Bone marrow smear. Field centered on one cell:
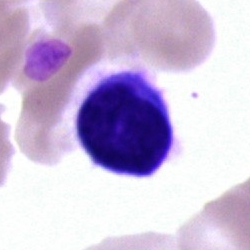 Showing a lymphocyte.